Bone marrow aspirate smear: 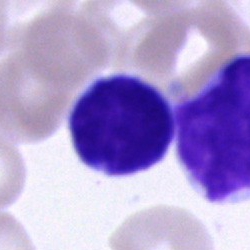

{"cell_type": "lymphocyte"}